Bone marrow smear. MGG-stained — 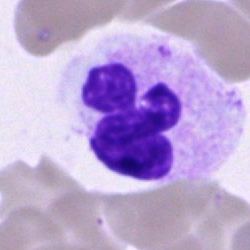 Q: What is the morphological classification of this cell?
A: Neutrophil (segmented).